Bone marrow smear
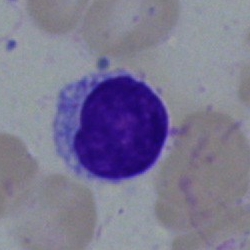Cell at the center identified as a lymphocyte.